Bone marrow aspirate smear
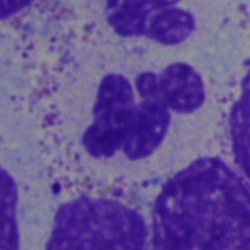
Showing a polymorphonuclear neutrophil.